100× oil immersion, 14.14 px/µm; peripheral blood smear:
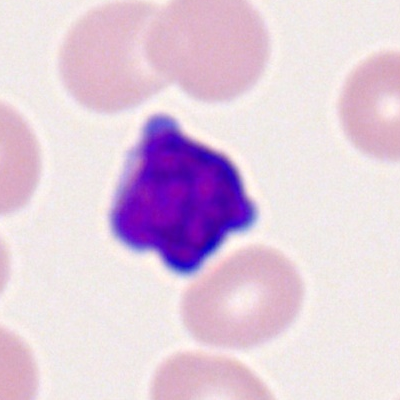 Lymphocyte.